Bone marrow aspirate smear · Pappenheim-stained · 250×250 px:
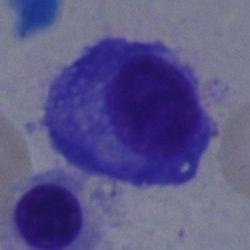

Cell: plasma cell.